Bone marrow aspirate smear. Cropped around one cell.
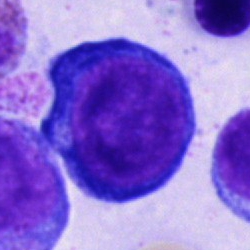 Cell — proerythroblast.